Field centered on one cell; 250×250; bone marrow aspirate smear.
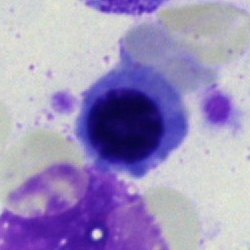

Specimen: bone marrow smear.
Morphological class: nucleated red cell.
Lineage: erythroid.